Bone marrow smear; field centered on one cell; May-Grünwald-Giemsa stain: 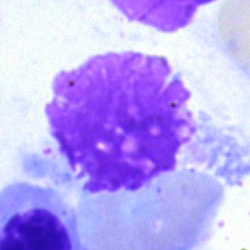 Morphology — artefact.